Bone marrow smear.
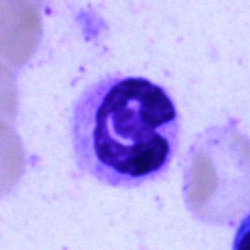 The cell shown is a segmented neutrophil.